Peripheral blood smear: 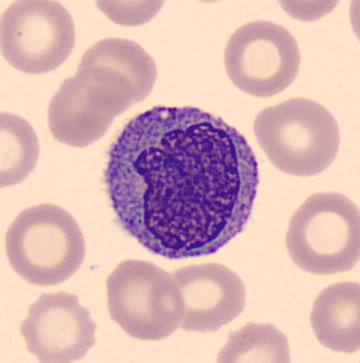Identified as a monocyte.